Bone marrow aspirate smear · field centered on one cell: 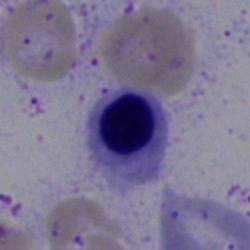
{"cell_type": "nucleated red blood cell", "lineage": "erythroid"}